Bone marrow smear; cell of interest centered in the field; May-Grünwald-Giemsa stain
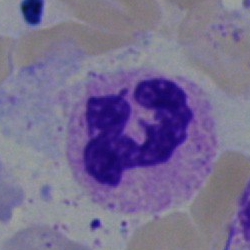The cell type is segmented neutrophil.